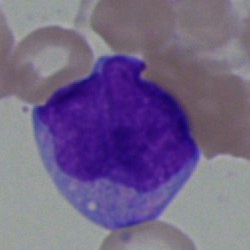

The cell shown is a blast.